Cell of interest centered in the field · brightfield, 40× oil-immersion objective · bone marrow smear — 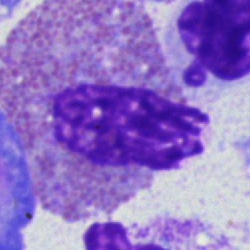
Cell = eosinophilic granulocyte.